Peripheral blood smear:
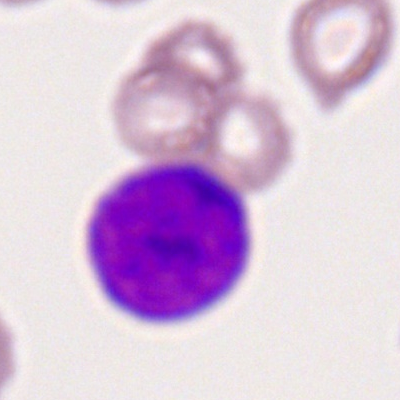 The cell is myeloblast.